Bone marrow aspirate smear · 250×250:
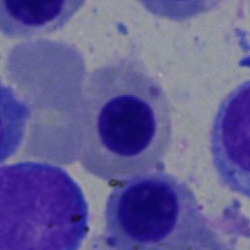An erythroblast.